MGG-stained; bone marrow aspirate smear.
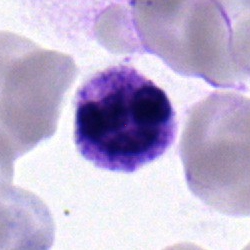

Cell at the center identified as a segmented neutrophil.